Cell of interest centered in the field. Bone marrow aspirate smear
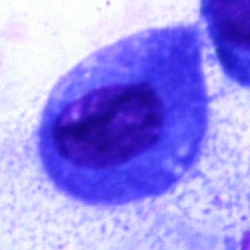

Cell — plasma cell.